Bone marrow aspirate smear — 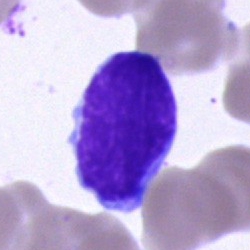

Impression — lymphocyte.